Field centered on one cell · bone marrow aspirate smear.
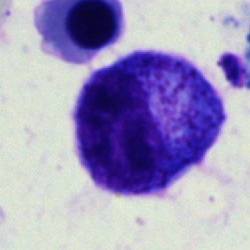
Progranulocyte.